Bone marrow smear.
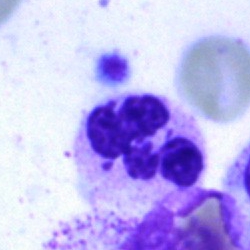

Impression → polymorphonuclear neutrophil.